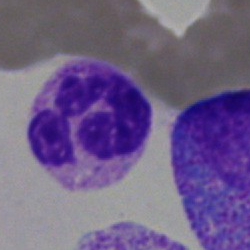 Q: Which cell type is shown here?
A: It is a polymorphonuclear neutrophil.